Bone marrow smear; May-Grünwald-Giemsa stain
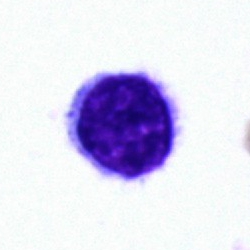

This is a lymphocyte.